Bone marrow smear — 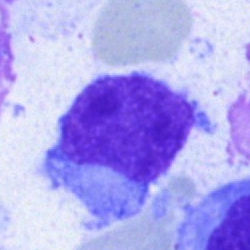This is a hairy cell.